Bone marrow aspirate smear
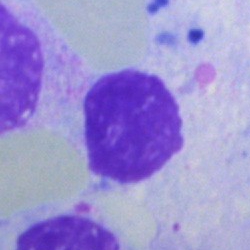
Specimen: bone marrow smear.
Classification: artifact.